Bone marrow aspirate smear · cropped around one cell
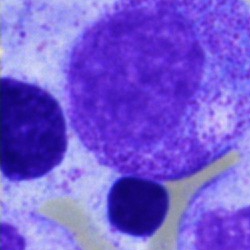Classification: myelocyte.